Bone marrow smear.
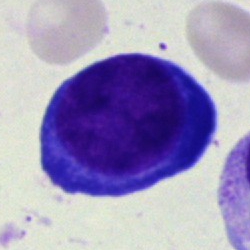 Q: Identify the cell.
A: An erythroblast.